Bone marrow smear. Cell of interest centered in the field: 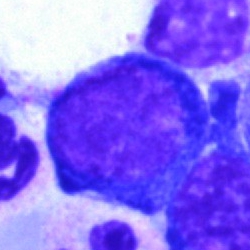Q: What type of cell is this?
A: Pronormoblast.